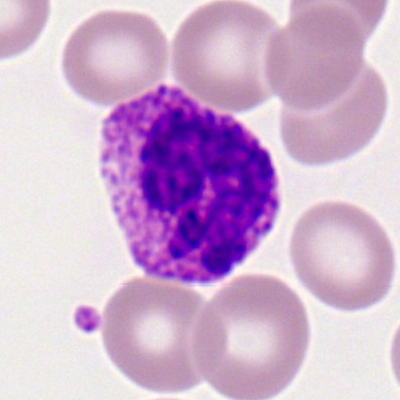

The cell shown is a basophilic granulocyte.